Bone marrow smear — 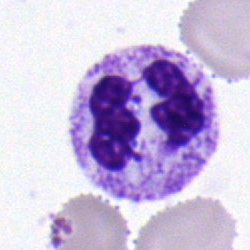

Impression — neutrophil (segmented).